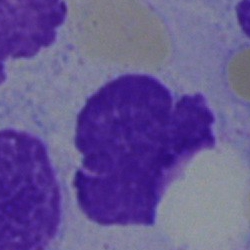

Classification — artifact.